May-Grünwald-Giemsa/Pappenheim stain; bone marrow aspirate smear.
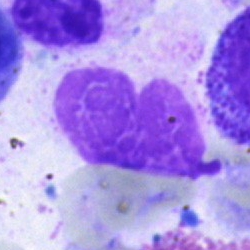An artifact.